Single-cell crop; May-Grünwald-Giemsa/Pappenheim stain; bone marrow smear.
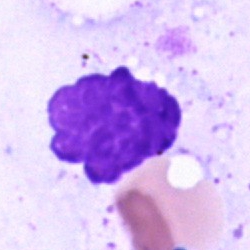
Specimen: bone marrow aspirate smear.
Cell: artifact.